250×250. Cell of interest centered in the field. Bone marrow aspirate smear:
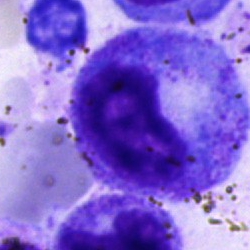 Q: Identify the cell.
A: Progranulocyte.